Bone marrow aspirate smear; MGG-stained; 250 by 250 pixels — 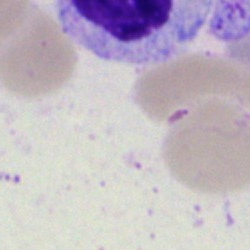Specimen: bone marrow aspirate smear.
Cell type: artifact.